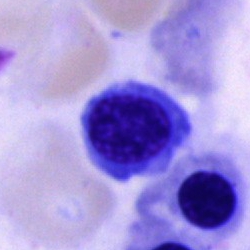Morphology consistent with a nucleated red cell.